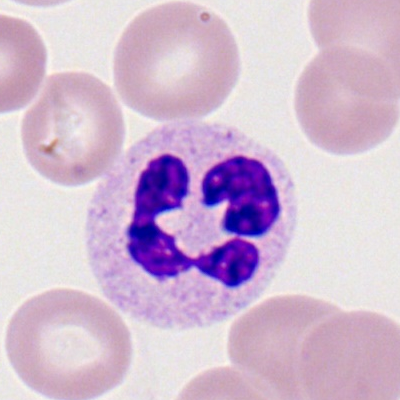

Classification = polymorphonuclear neutrophil.